Peripheral blood film · image size 400×400.
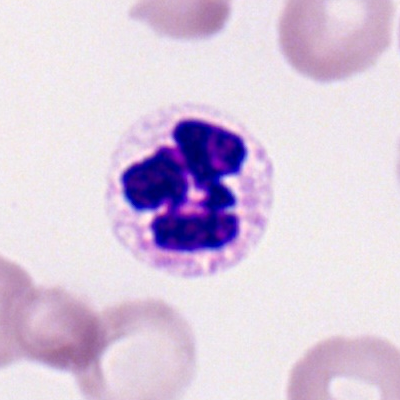
Q: Identify the cell.
A: A segmented neutrophil.